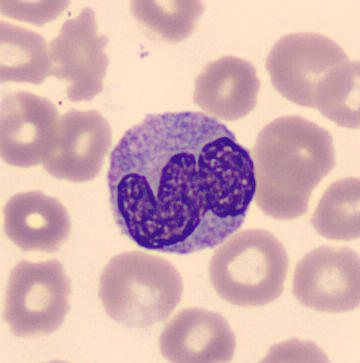Impression → monocyte.